40× objective, oil immersion; bone marrow aspirate smear.
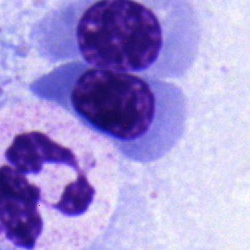A nucleated red blood cell.